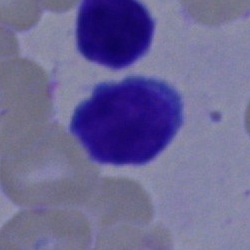
Lymphocyte.